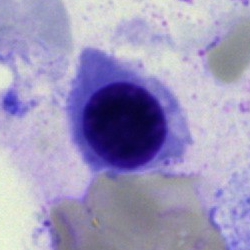 Specimen: bone marrow smear.
Cell: nucleated red cell.
Lineage: erythroid.